Bone marrow aspirate smear — 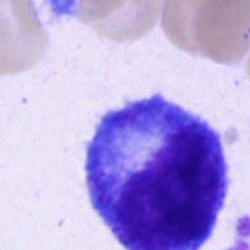 Impression — promyelocyte.